Bone marrow aspirate smear · cropped around one cell · Pappenheim-stained.
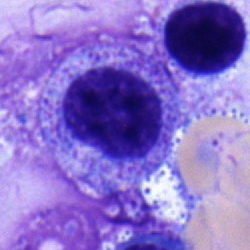

Q: What is the morphological classification of this cell?
A: A myelocyte.